Bone marrow smear. Pappenheim-stained
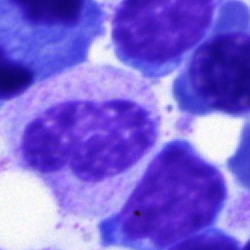
Showing a neutrophil (band).